Brightfield microscopy, 40× oil immersion · bone marrow smear · single-cell crop.
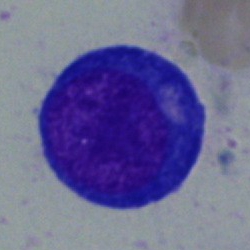
Classification — proerythroblast.